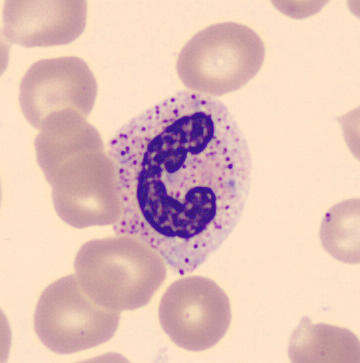 Cell: polymorphonuclear neutrophil.
Peripheral blood smear.